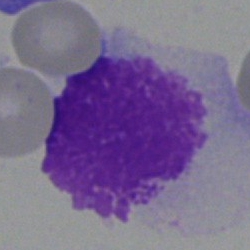 Q: What is shown here?
A: An artefact.